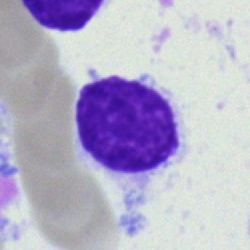
This is a lymphocyte.